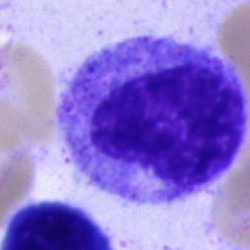 Cell at the center identified as a promyelocyte.